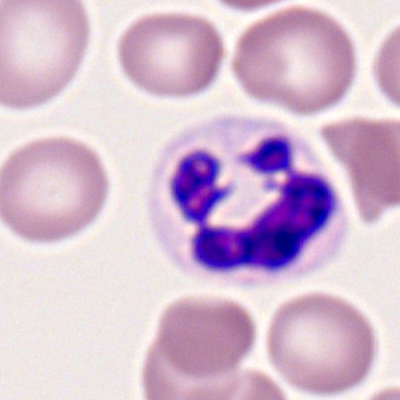Specimen: peripheral blood film.
Cell: neutrophil (segmented).